250 by 250 pixels · bone marrow smear.
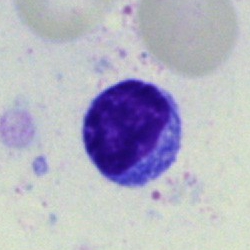
Specimen: bone marrow smear.
Cell: lymphocyte.
Lineage: lymphoid.